Brightfield microscopy, 40× oil immersion; bone marrow smear:
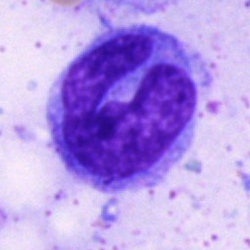 A monocyte.